Cropped around one cell · bone marrow aspirate smear:
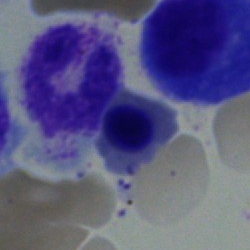Impression → erythroblast.